Brightfield microscopy, 40× oil immersion. Bone marrow aspirate smear. Pappenheim-stained: 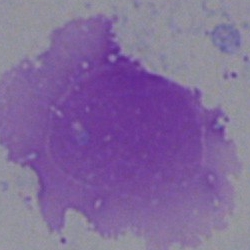
Specimen: bone marrow smear.
Cell: artifact.